Bone marrow aspirate smear: 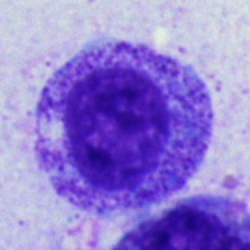The cell shown is a promyelocyte.